Bone marrow smear:
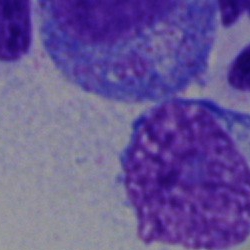

Cell = unidentifiable cell.